Bone marrow aspirate smear.
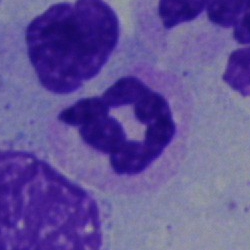

Impression → neutrophil (segmented).